250×250. Bone marrow smear — 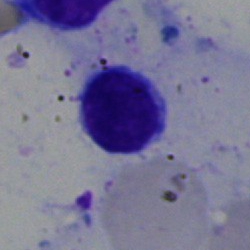 Q: Which cell type is shown here?
A: Lymphocyte.